360 by 363 pixels · cell of interest centered in the field · peripheral blood film: 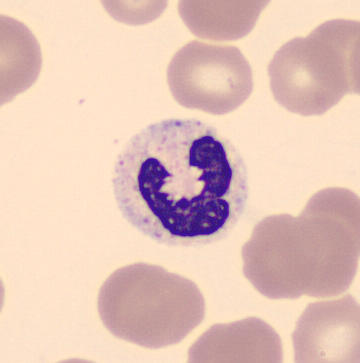Specimen: peripheral blood film.
Morphological class: polymorphonuclear neutrophil.
Lineage: myeloid.